Bone marrow aspirate smear: 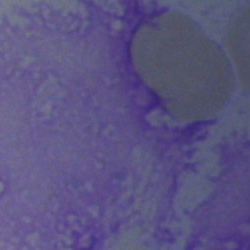
Specimen: bone marrow smear.
Morphological class: artifact.